Bone marrow smear. Pappenheim-stained. Cropped around one cell: 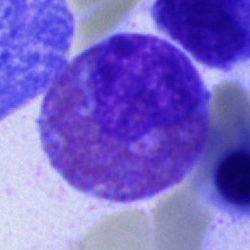 Cell type = eosinophilic granulocyte.